Bone marrow smear — 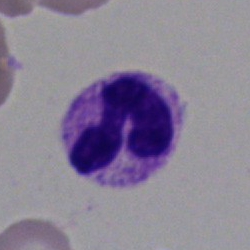

Cell at the center identified as a polymorphonuclear neutrophil.